Bone marrow aspirate smear:
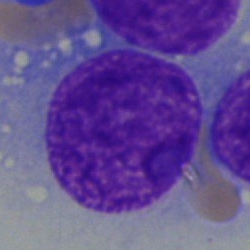
Showing a blast cell.